Peripheral blood smear; single-cell crop; M8 digital microscope (Precipoint), 100× oil immersion: 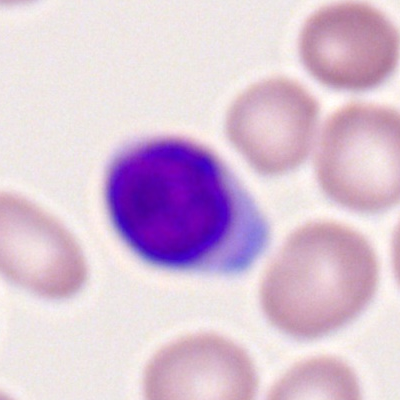This is a typical lymphocyte.